Bone marrow aspirate smear — 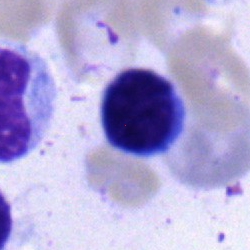
Classification — lymphocyte.